Bone marrow aspirate smear; brightfield, 40× oil-immersion objective; MGG-stained: 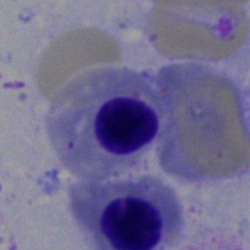

The cell shown is an erythroblast.